40× objective, oil immersion · field centered on one cell · bone marrow smear
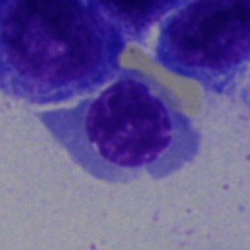

Showing a nucleated red blood cell.